Bone marrow aspirate smear; 250×250; May-Grünwald-Giemsa stain.
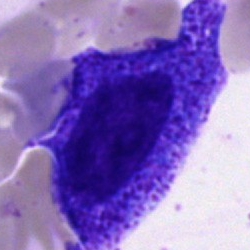

Progranulocyte.